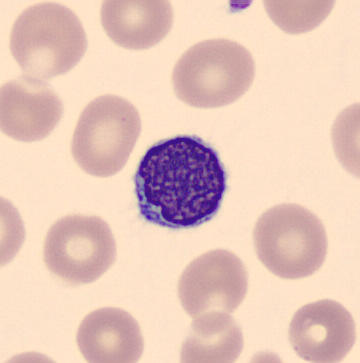 Classification: lymphocyte.